Bone marrow smear · 250×250 — 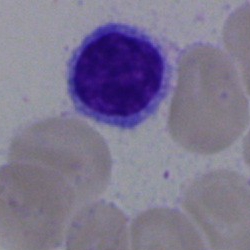 Cell type — lymphocyte.